Peripheral blood smear
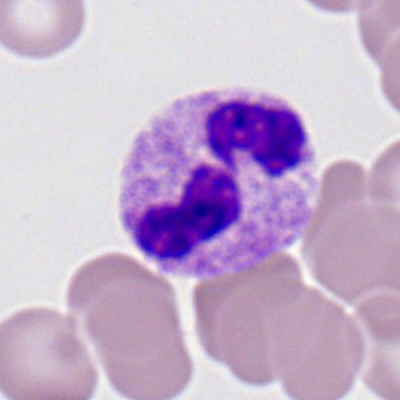
Cell = polymorphonuclear neutrophil.